40× oil immersion · bone marrow aspirate smear
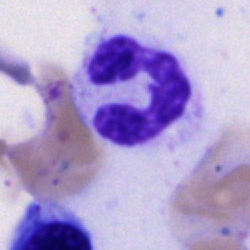 Impression → polymorphonuclear neutrophil.